Bone marrow aspirate smear — 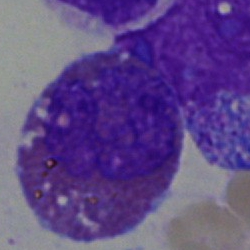Eosinophil.